Bone marrow aspirate smear: 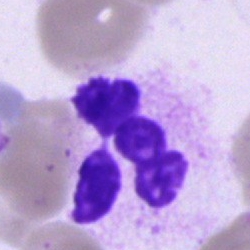 Classification — polymorphonuclear neutrophil.